Bone marrow smear: 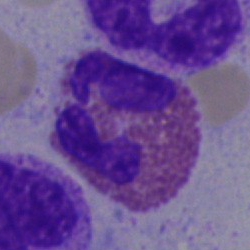

Specimen: bone marrow aspirate smear.
Morphological class: eosinophilic granulocyte.
Lineage: myeloid.